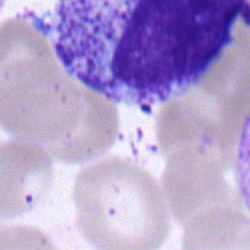 A myelocyte on a bone marrow smear.